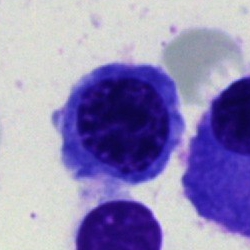

Cell — erythroblast.